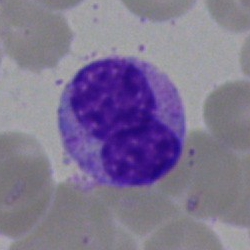 Single-cell crop from a bone marrow smear: metamyelocyte.